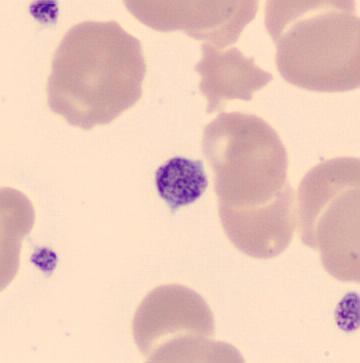
Preparation: Automated cell imaging (CellaVision DM96); May Grünwald-Giemsa stain.

Specimen: peripheral blood film.
Cell type: platelet.